40× oil immersion · bone marrow aspirate smear — 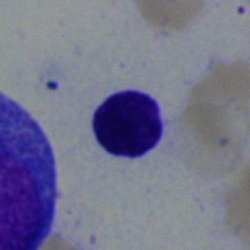

Lymphocyte.